Bone marrow smear
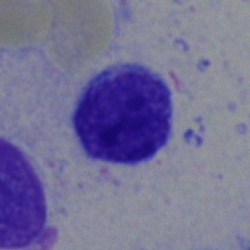

Classification = lymphocyte.